MGG-stained. Bone marrow smear — 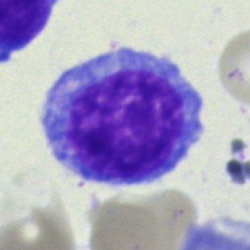
Showing a blast cell.